400 by 400 pixels · Romanowsky-stained · peripheral blood film: 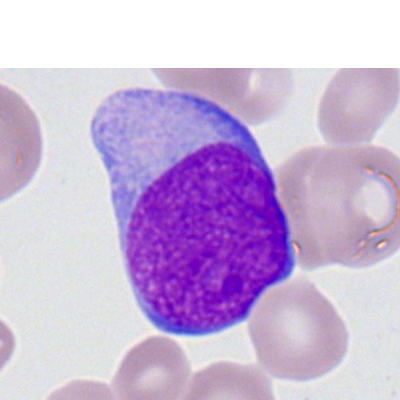
Cell — myeloid blast.